40× objective, oil immersion. May-Grünwald-Giemsa stain. Bone marrow smear.
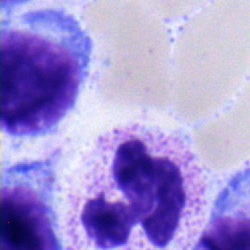

Morphology → lymphocyte.